Bone marrow smear — 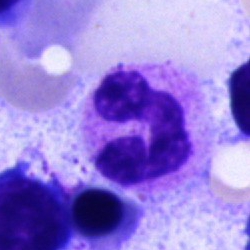
Morphological class — lymphocyte.